Bone marrow aspirate smear — 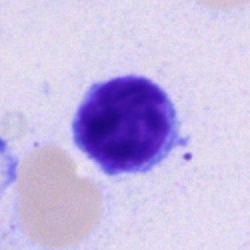

Morphological class: lymphocyte.